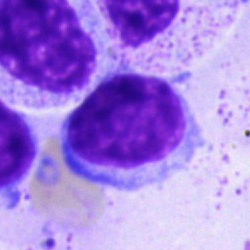 Cell at the center identified as a lymphocyte.